Bone marrow smear — 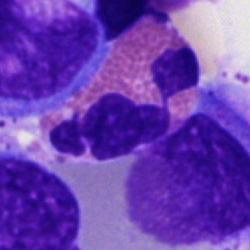

Impression — eosinophilic granulocyte.